40× oil immersion; bone marrow aspirate smear.
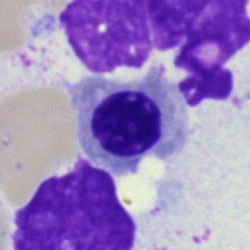Cell: erythroblast.